Peripheral blood film: 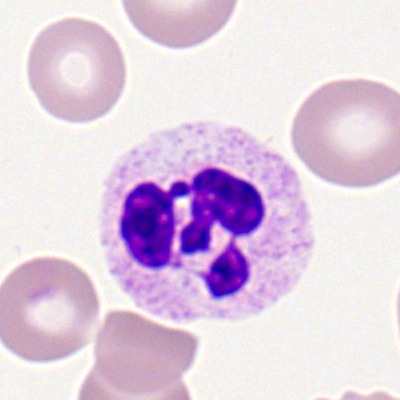
This is a neutrophil (segmented).